May-Grünwald-Giemsa/Pappenheim stain; bone marrow aspirate smear.
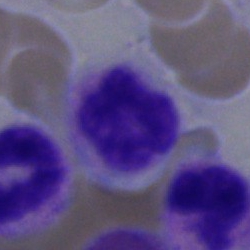Q: What cell is this?
A: It is a neutrophil (segmented).